Bone marrow smear · brightfield microscopy, 40× oil immersion · May-Grünwald-Giemsa/Pappenheim stain
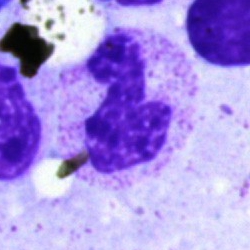Cell at the center identified as a polymorphonuclear neutrophil.